Bone marrow smear; single-cell crop: 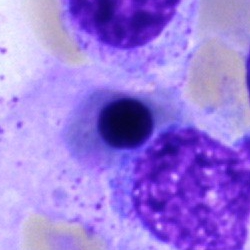
Q: What type of cell is this?
A: A normoblast.